Bone marrow smear; cropped around one cell: 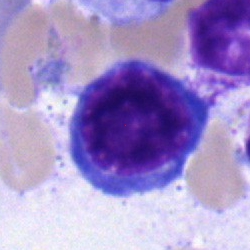

This is an erythroblast.